Bone marrow aspirate smear.
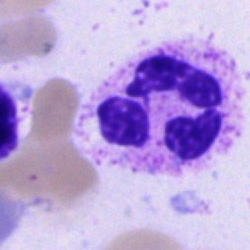

Morphology — segmented neutrophil.